May-Grünwald-Giemsa/Pappenheim stain · bone marrow aspirate smear: 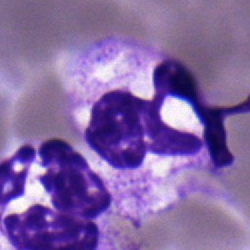

Cell at the center identified as a neutrophil (segmented).